Bone marrow aspirate smear; 40× oil immersion; May-Grünwald-Giemsa/Pappenheim stain
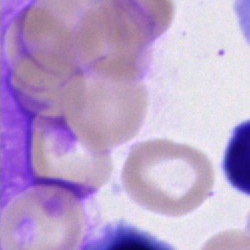
Specimen: bone marrow aspirate smear.
Morphological class: artefact.